Bone marrow aspirate smear.
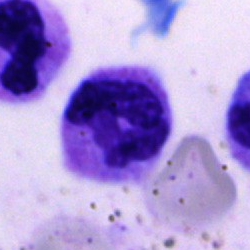 Specimen: bone marrow smear.
Morphological class: polymorphonuclear neutrophil.